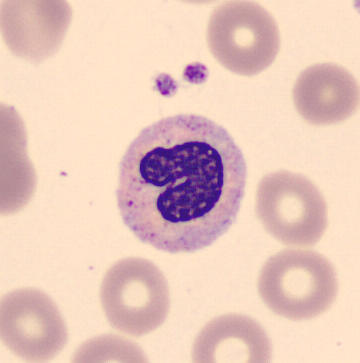
Image: MGG-stained · peripheral blood film.
The cell shown is a band-form neutrophil.